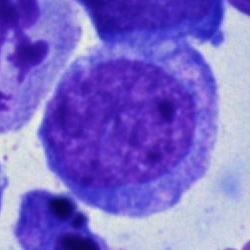
A blast on a bone marrow smear.